Image size 250×250; field centered on one cell; bone marrow smear
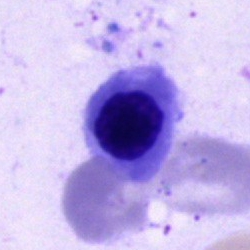Nucleated red cell.